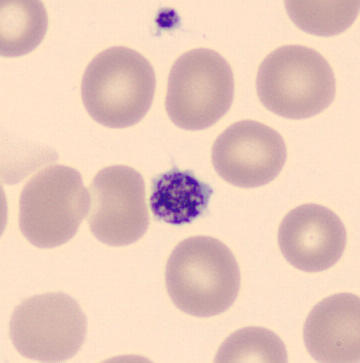 The classification is platelet (thrombocyte).